Bone marrow smear · cell of interest centered in the field · May-Grünwald-Giemsa stain: 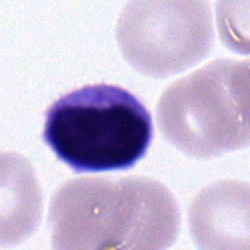

Q: What type of cell is this?
A: Lymphocyte.